Bone marrow aspirate smear
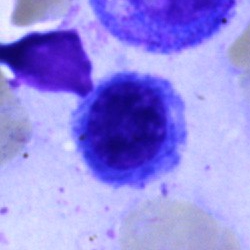

The cell is nucleated red cell.